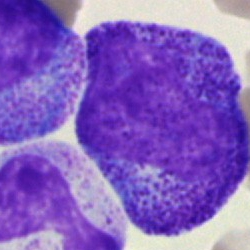Impression → progranulocyte.